Bone marrow aspirate smear. 250×250 px
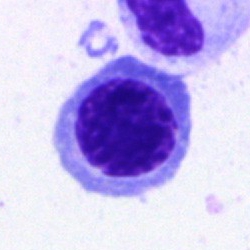 Cell type — erythroblast.